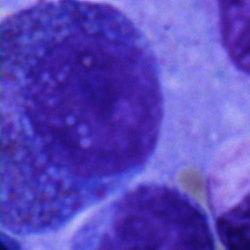
This is an eosinophilic granulocyte.